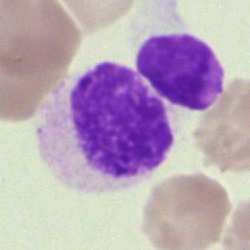
Morphological class: artifact.